Bone marrow smear:
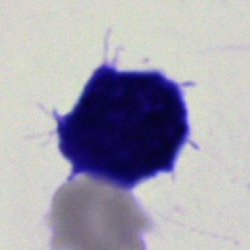Artefact.